Peripheral blood film:
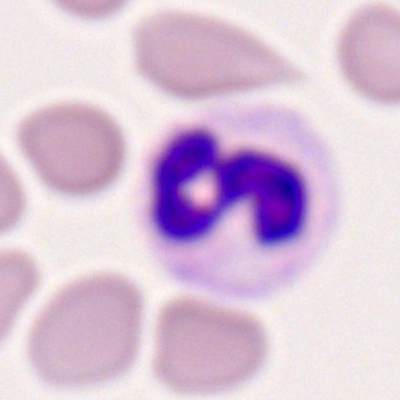

This is a polymorphonuclear neutrophil.